Single-cell crop. Peripheral blood smear:
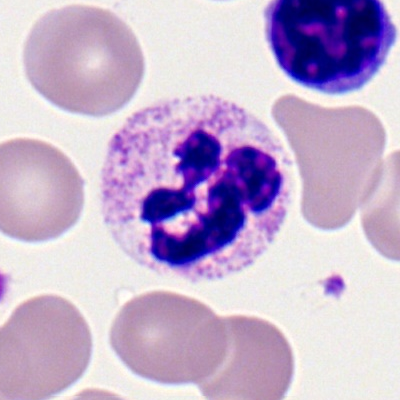

The cell shown is a segmented neutrophil.